Bone marrow aspirate smear: 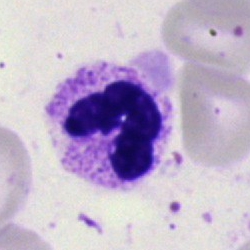Showing a neutrophil (segmented).